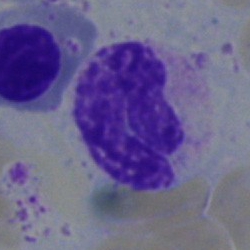 Morphological class = segmented neutrophil.